Bone marrow aspirate smear · 250×250 px · brightfield microscopy, 40× oil immersion:
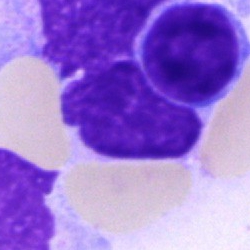The cell type is lymphocyte.